Bone marrow aspirate smear. May-Grünwald-Giemsa/Pappenheim stain. Cropped around one cell:
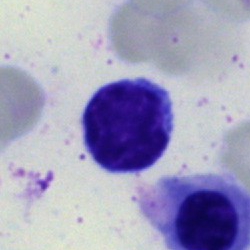

Q: Which cell type is shown here?
A: It is a lymphocyte.